Image size 250×250 · bone marrow smear — 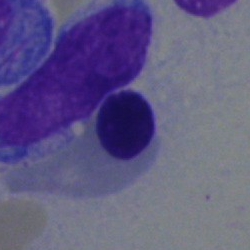Morphology consistent with a nucleated red blood cell.